MGG-stained. Bone marrow smear:
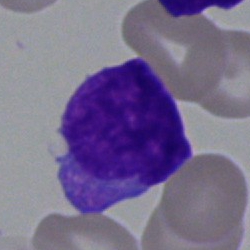Morphology → blast.